Peripheral blood film.
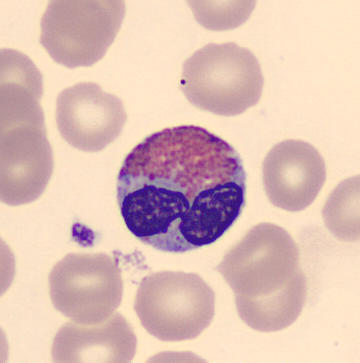Cell at the center identified as an eosinophil.